Bone marrow aspirate smear: 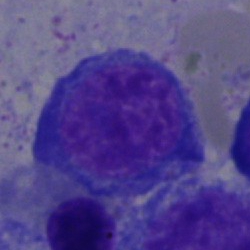
Showing a normoblast.